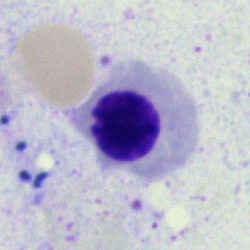 Q: Identify the cell.
A: This is a nucleated red cell.